Bone marrow smear: 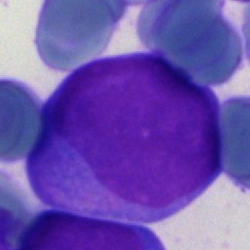 This is a blast.